40× objective, oil immersion. 250×250 px. Bone marrow smear:
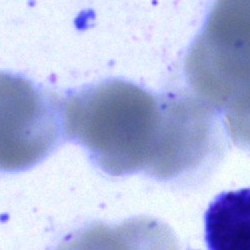

Morphological class — artefact.